Bone marrow smear · 250×250 px
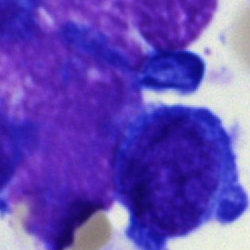 The cell shown is a lymphocyte (immature).